May-Grünwald-Giemsa/Pappenheim stain; brightfield, 40× oil-immersion objective; bone marrow smear: 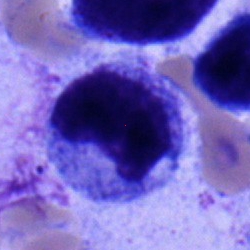The cell shown is a promyelocyte.